Bone marrow smear:
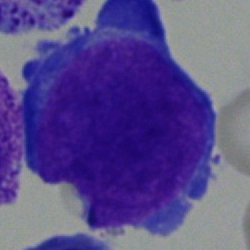
Showing a pronormoblast.